Bone marrow aspirate smear.
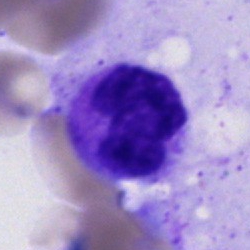
Cell type = neutrophil (segmented).